Bone marrow smear:
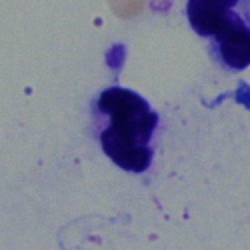
Morphology consistent with a segmented neutrophil.